Bone marrow aspirate smear
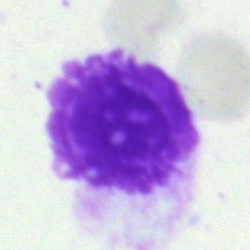

Cell at the center identified as an artefact.